Bone marrow smear; Pappenheim-stained:
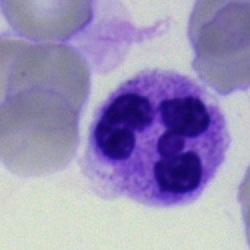

Morphological class: segmented neutrophil.